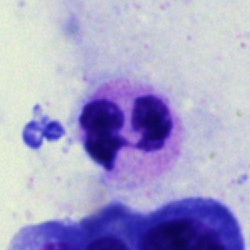

Single-cell crop from a bone marrow smear: neutrophil (segmented).